40× objective, oil immersion · bone marrow aspirate smear:
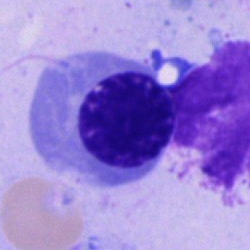
This is a nucleated red blood cell.